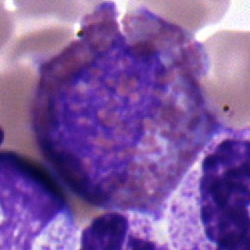

Specimen: bone marrow aspirate smear.
Cell: eosinophil.
Lineage: myeloid.